Bone marrow smear.
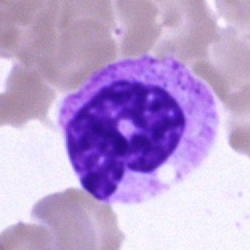 Morphology — polymorphonuclear neutrophil.